Bone marrow aspirate smear; MGG-stained — 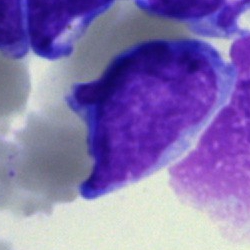
This is a blast cell.